Bone marrow smear — 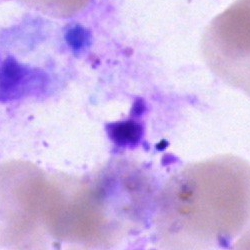Cell: artefact.